Bone marrow smear — 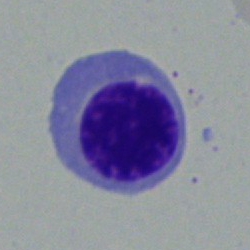Q: What is shown here?
A: A nucleated red cell.